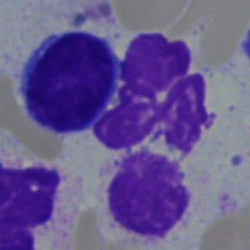
Q: What is the morphological classification of this cell?
A: It is a lymphocyte.